Bone marrow smear
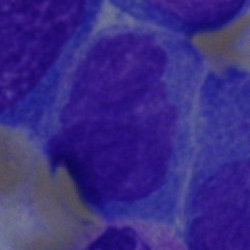Impression → blast cell.